Bone marrow aspirate smear — 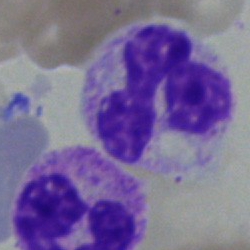

A basophilic granulocyte.